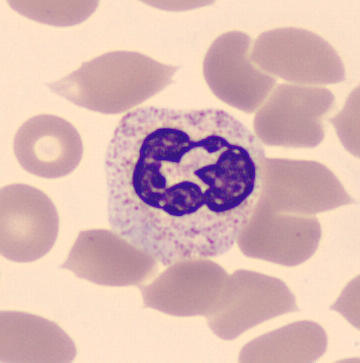 Classification: segmented neutrophil.
Image: Peripheral blood film. 360×363.